Bone marrow aspirate smear.
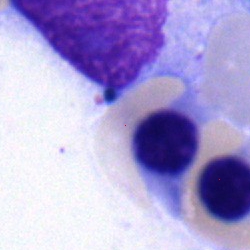
Showing a nucleated red blood cell.